Bone marrow aspirate smear
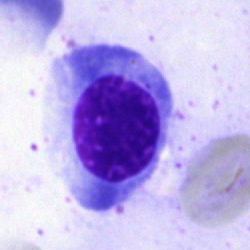

Q: What type of cell is this?
A: It is an erythroblast.